Image size 250×250; brightfield, 40× oil-immersion objective; bone marrow aspirate smear.
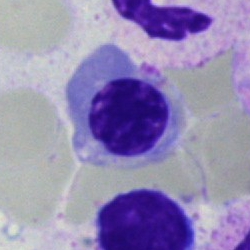 A nucleated red blood cell.